Bone marrow aspirate smear — 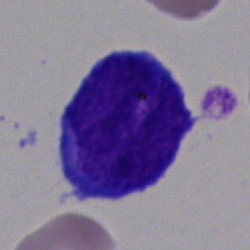
Showing a blast.